Image size 250×250. May-Grünwald-Giemsa stain. Bone marrow aspirate smear
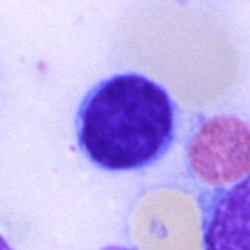

Morphology → lymphocyte.